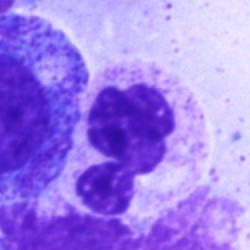

Cell at the center identified as a segmented neutrophil.